Bone marrow aspirate smear.
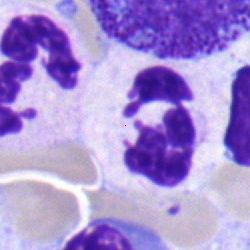

Morphology → neutrophil (segmented).